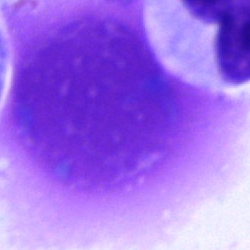
Bone marrow smear showing an artefact.